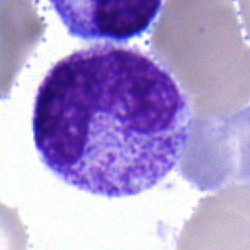
Bone marrow smear showing a metamyelocyte.